Peripheral blood smear.
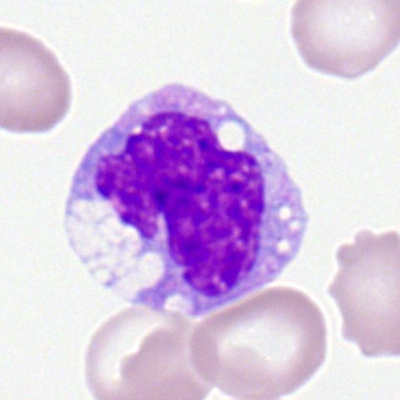

Cell type = monocyte.